Bone marrow aspirate smear: 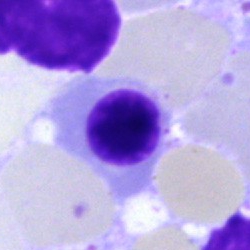Morphological class = erythroblast.